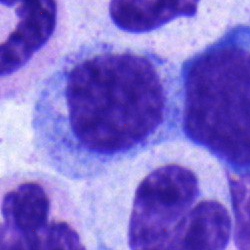Showing a myelocyte.